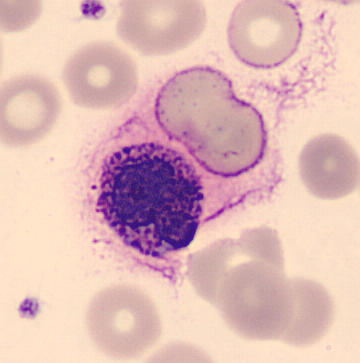

Identified as a basophil.